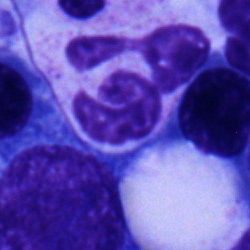
Q: What is shown here?
A: It is a segmented neutrophil.